Pappenheim-stained; bone marrow aspirate smear:
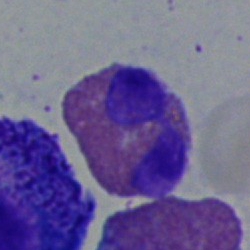

Cell type — eosinophil.